250×250; cropped around one cell; bone marrow aspirate smear: 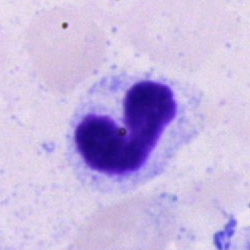
Morphology consistent with a band neutrophil.